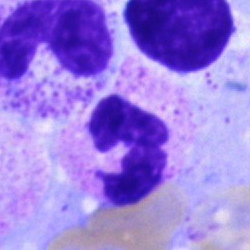 Q: What is the morphological classification of this cell?
A: A neutrophil (segmented).